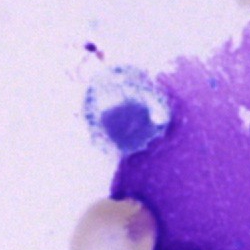

Artifact.